Bone marrow smear: 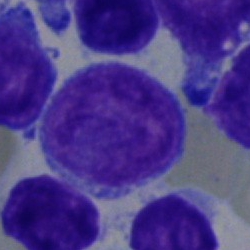 Specimen: bone marrow aspirate smear.
Morphological class: blast.